Bone marrow aspirate smear:
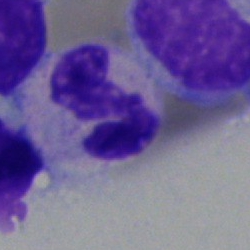 The cell is polymorphonuclear neutrophil.